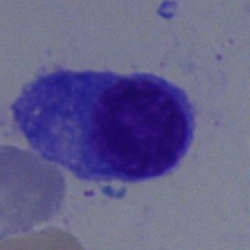
Q: Which cell type is shown here?
A: This is a plasmacyte.